Bone marrow smear.
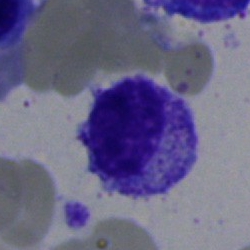
Morphological class — myelocyte.